M8 digital microscope (Precipoint), 100× oil immersion · peripheral blood film: 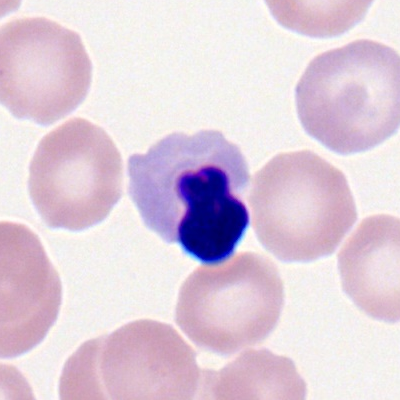

The cell is nucleated red blood cell.